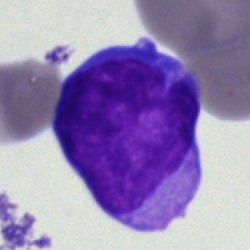 Cell at the center identified as a blast.